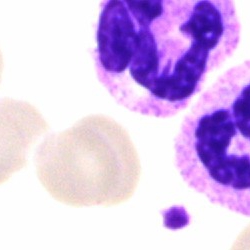Bone marrow aspirate smear, cell at the center — segmented neutrophil.